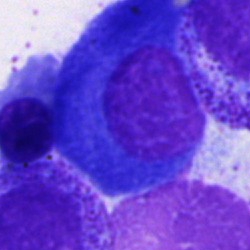 Bone marrow aspirate smear, cell at the center — plasma cell.